Bone marrow aspirate smear: 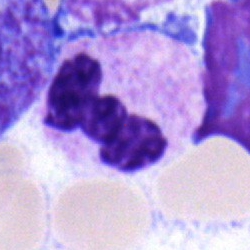 Q: What type of cell is this?
A: It is a polymorphonuclear neutrophil.